Bone marrow smear; 40× oil immersion — 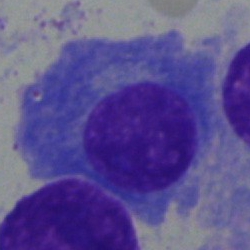 Morphological class: plasmacyte.